Bone marrow aspirate smear:
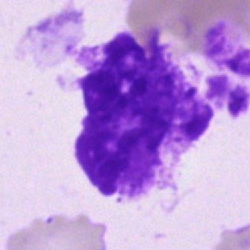 Morphology — artifact.